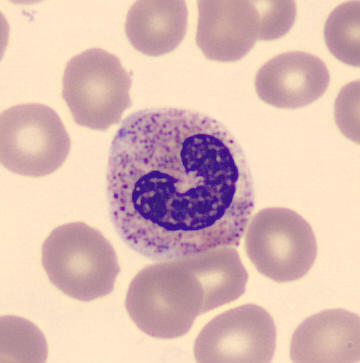
Neutrophil (band).
Acquisition: Peripheral blood film; MGG stain.